Romanowsky-type stain · peripheral blood smear: 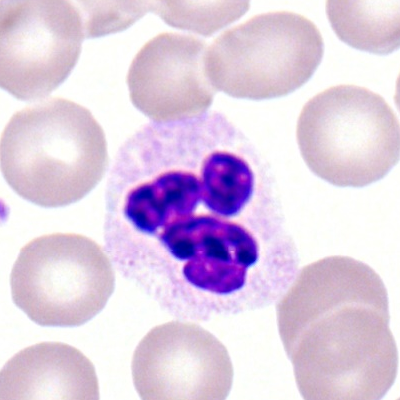
Morphology consistent with a polymorphonuclear neutrophil.